Bone marrow aspirate smear; single-cell crop; 250×250 px: 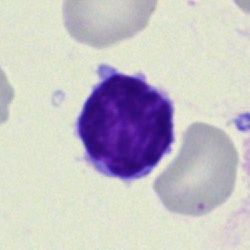 Q: Identify the cell.
A: It is a lymphocyte.